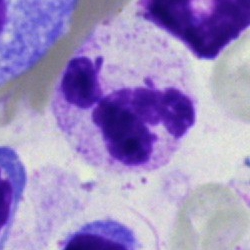
Morphological class — polymorphonuclear neutrophil.